Bone marrow aspirate smear:
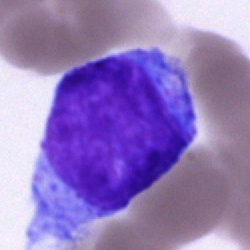 Cell = blast.